Brightfield, 40× oil-immersion objective · bone marrow aspirate smear: 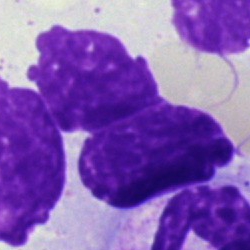
Impression — artefact.